Bone marrow aspirate smear
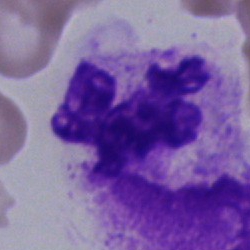Morphology — neutrophil (segmented).